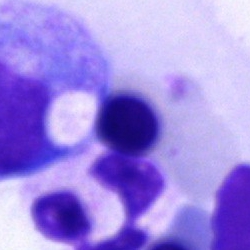 A polymorphonuclear neutrophil.